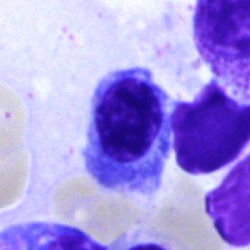 {"cell_type": "erythroblast"}